Cell of interest centered in the field; bone marrow aspirate smear; May-Grünwald-Giemsa stain:
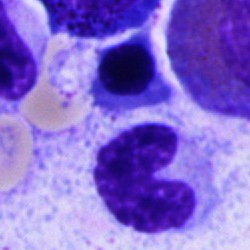
Specimen: bone marrow aspirate smear.
Cell type: neutrophil (band).
Lineage: myeloid.